Peripheral blood smear:
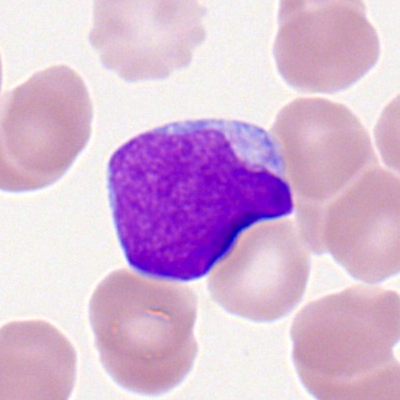

Morphology consistent with a myeloblast.